Bone marrow aspirate smear.
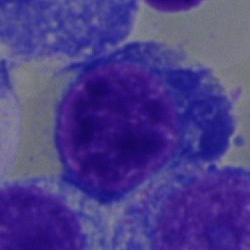 Specimen: bone marrow smear.
Cell: erythroblast.
Lineage: erythroid.